Peripheral blood film:
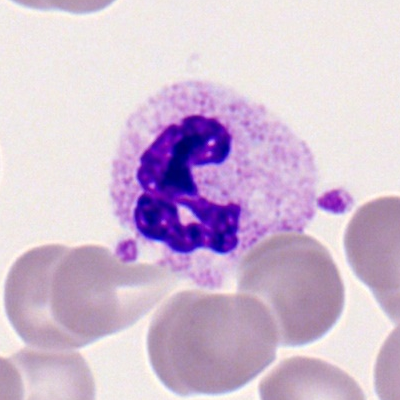
Morphological class: neutrophil (segmented).